Bone marrow smear. Field centered on one cell
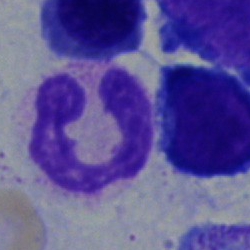

{"cell_type": "polymorphonuclear neutrophil", "lineage": "myeloid"}